Bone marrow aspirate smear:
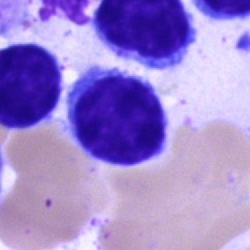 Q: What is shown here?
A: It is a lymphocyte.